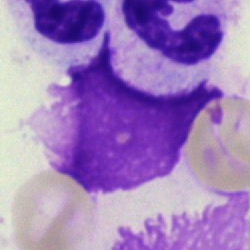Q: What is shown here?
A: It is an artifact.